Bone marrow aspirate smear
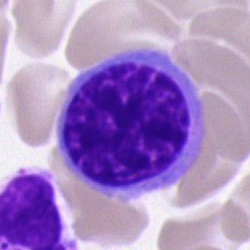
Showing a nucleated red blood cell.